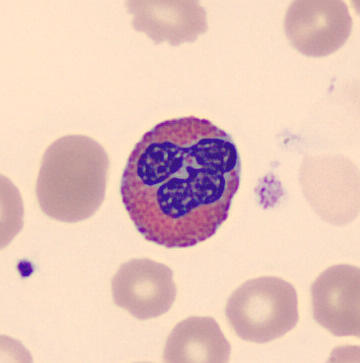

Q: Which cell type is shown here?
A: It is an eosinophilic granulocyte.